Bone marrow smear; cell of interest centered in the field.
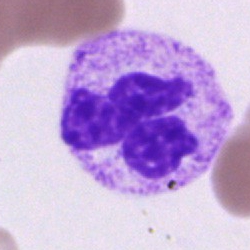

Q: Identify the cell.
A: It is a neutrophil (segmented).